Bone marrow aspirate smear — 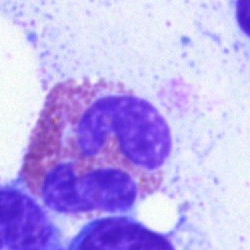

Eosinophilic granulocyte.